Peripheral blood smear. Field centered on one cell — 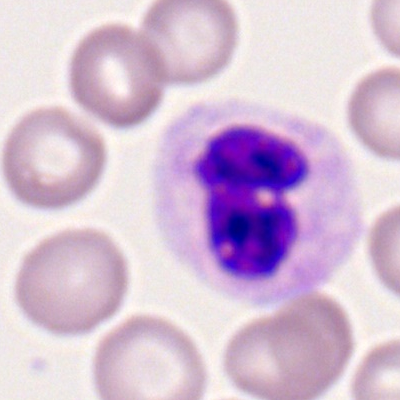

Morphology consistent with a segmented neutrophil.